400×400 px. Peripheral blood smear: 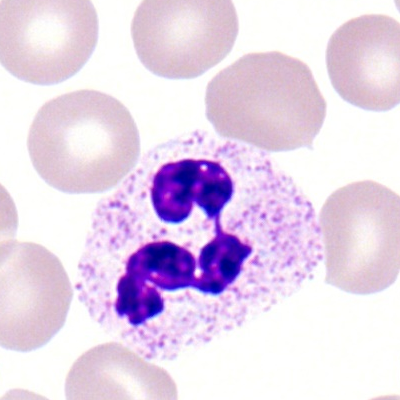 Classification: polymorphonuclear neutrophil.